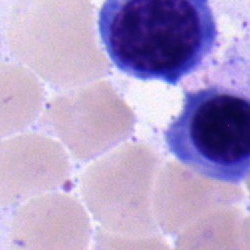
{"cell_type": "erythroblast"}